Bone marrow aspirate smear:
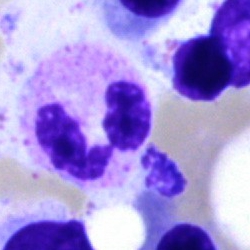 This is a polymorphonuclear neutrophil.